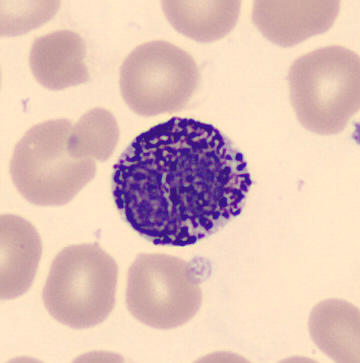

Peripheral blood film. Field centered on one cell.

The cell shown is a basophilic granulocyte.